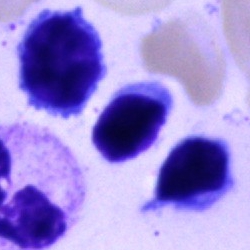
Q: What is the morphological classification of this cell?
A: It is a lymphocyte.